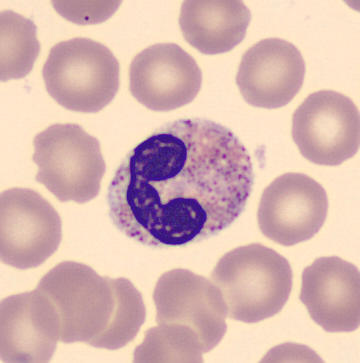
Morphological class: band neutrophil.

Acquisition: Peripheral blood smear.